250 by 250 pixels · bone marrow aspirate smear · 40× objective, oil immersion:
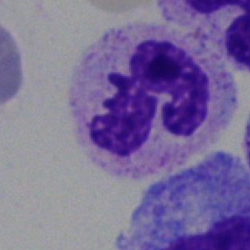
Morphology consistent with a segmented neutrophil.